Bone marrow smear: 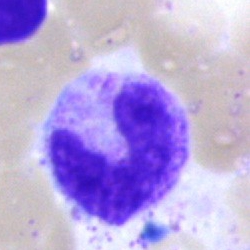

This is a stab cell.